Bone marrow smear — 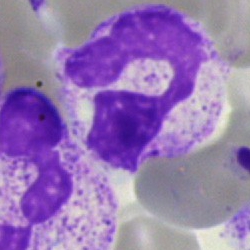

The cell type is segmented neutrophil.